Cropped around one cell · 250×250 px · bone marrow smear:
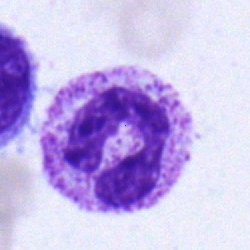{"cell_type": "band-form neutrophil"}